Peripheral blood smear · Romanowsky-type stain
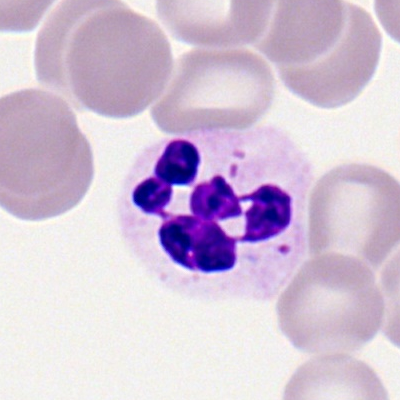 Showing a polymorphonuclear neutrophil.